Single-cell crop; bone marrow smear — 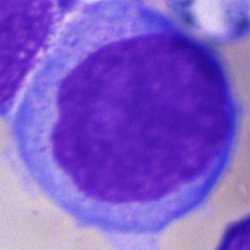 Q: What is the morphological classification of this cell?
A: It is a blast.